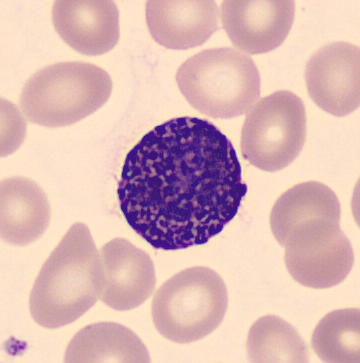Cell type — basophil.